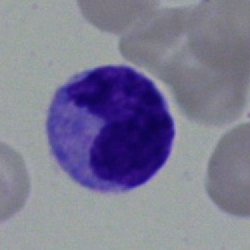Morphological class = monocyte.